Bone marrow smear.
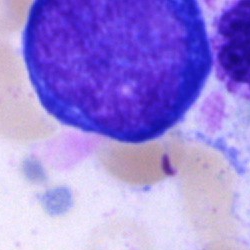

Proerythroblast.